Bone marrow aspirate smear.
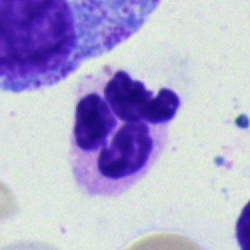 Cell — polymorphonuclear neutrophil.